Cropped around one cell; brightfield, 40× oil-immersion objective; bone marrow smear
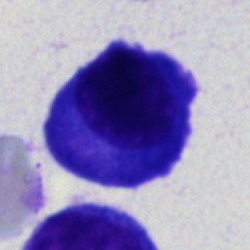 The morphological class is plasma cell.